Cell of interest centered in the field. Bone marrow smear. Brightfield microscopy, 40× oil immersion
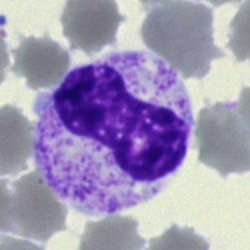

Specimen: bone marrow smear.
Classification: neutrophil (band).